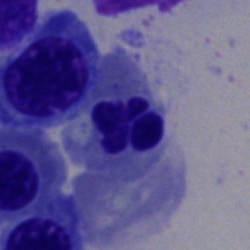Showing an erythroblast.